Single-cell crop; bone marrow smear: 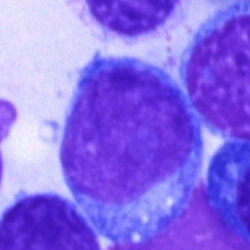
Morphological class: blast.